Bone marrow aspirate smear
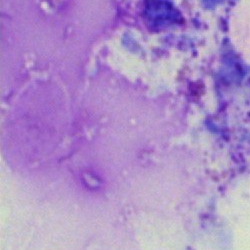This is an artefact.